Bone marrow smear:
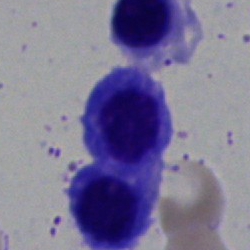

Morphology consistent with a normoblast.